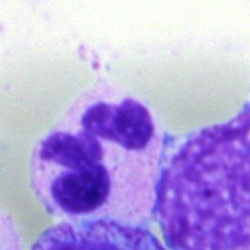 Bone marrow smear showing a neutrophil (segmented).